Bone marrow smear — 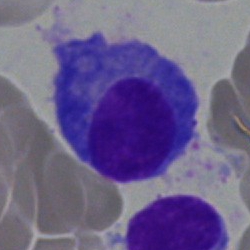 Morphology consistent with a plasma cell.